Bone marrow smear. Cropped around one cell. MGG-stained:
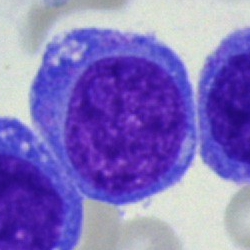

Cell = blast.